Bone marrow smear.
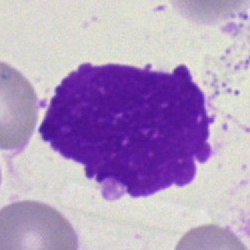{"cell_type": "artefact"}